Bone marrow smear — 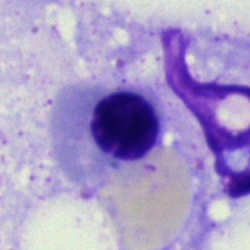

Q: Identify the cell.
A: This is a nucleated red blood cell.